Bone marrow aspirate smear — 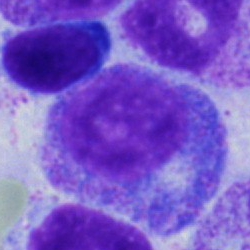
{"cell_type": "promyelocyte", "lineage": "myeloid"}